Peripheral blood smear. Single-cell crop:
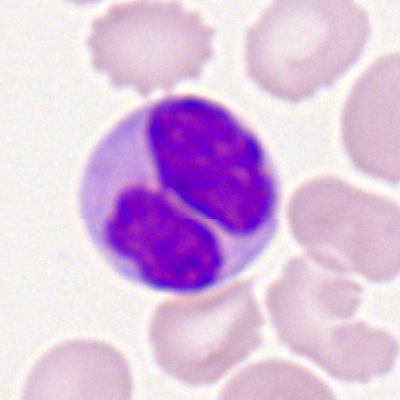Cell type: monocyte.